Bone marrow smear; Pappenheim-stained; image size 250×250 — 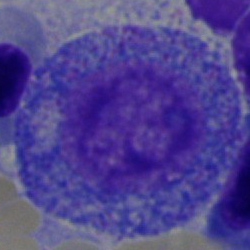
Progranulocyte.